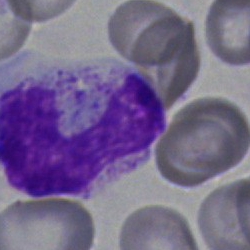

The cell type is stab cell.